Bone marrow aspirate smear:
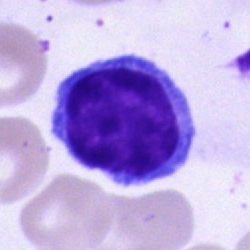 Q: What type of cell is this?
A: A lymphocyte.